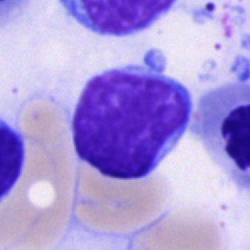Bone marrow smear showing a lymphocyte.